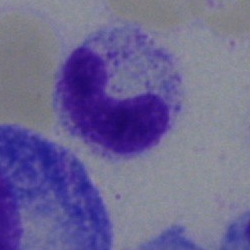

This is a neutrophil (band).